Peripheral blood smear · 400×400:
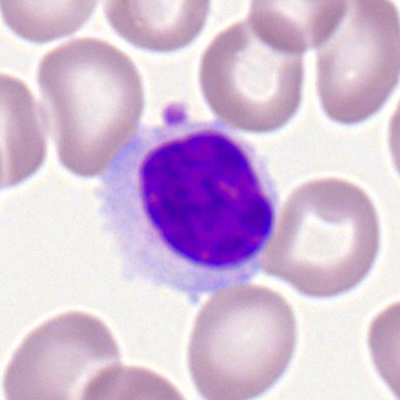

The cell shown is a lymphocyte.